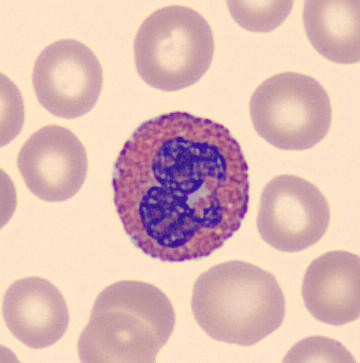

Cell = eosinophilic granulocyte.

Image: Peripheral blood smear.